Field centered on one cell · bone marrow aspirate smear:
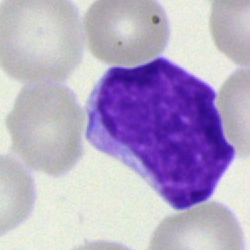

The classification is blast.